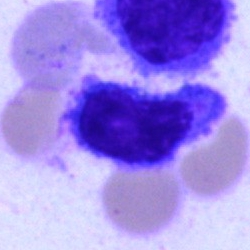

Cell = lymphocyte.